Field centered on one cell; bone marrow smear; image size 250×250.
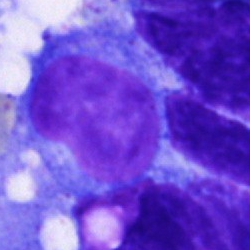 Q: Identify the cell.
A: It is a blast.